Bone marrow smear
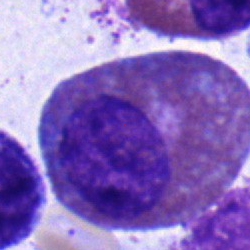Specimen: bone marrow smear.
Morphological class: eosinophilic granulocyte.